Bone marrow smear
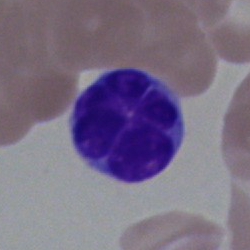 Lymphocyte.